Bone marrow smear:
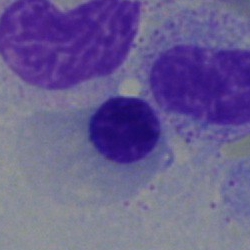

Cell type: erythroblast.